Brightfield microscopy, 40× oil immersion · bone marrow aspirate smear
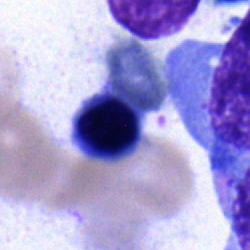Showing a nucleated red cell.